Peripheral blood film · image size 400×400
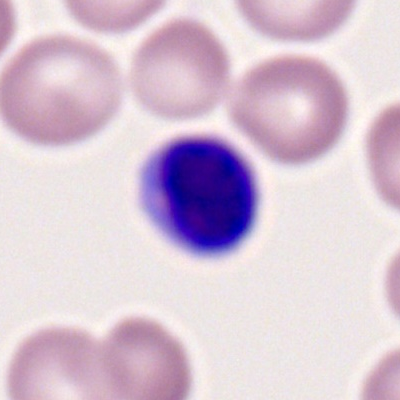

Cell type: typical lymphocyte.